Bone marrow aspirate smear:
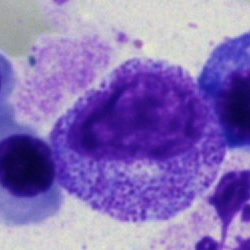Cell type = myelocyte.